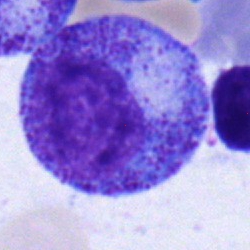 A promyelocyte.